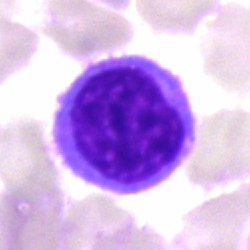Morphology → lymphocyte.